Bone marrow aspirate smear · 250×250:
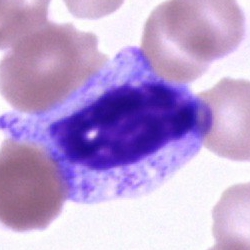

Cell type: unidentifiable cell.